Bone marrow smear; May-Grünwald-Giemsa/Pappenheim stain
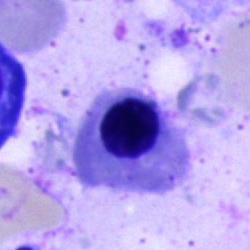
Cell — erythroblast.